Bone marrow smear.
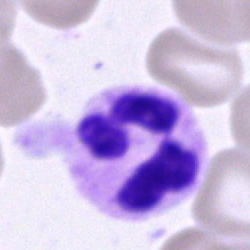{"cell_type": "polymorphonuclear neutrophil", "lineage": "myeloid"}